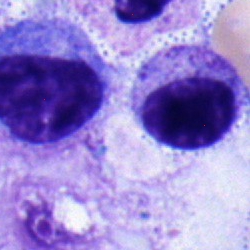

Specimen: bone marrow smear.
Cell: myelocyte.
Lineage: myeloid.